Bone marrow aspirate smear.
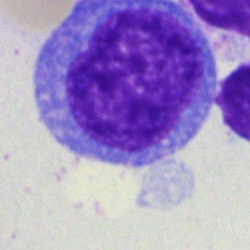

Morphology → blast cell.